40× objective, oil immersion. Bone marrow aspirate smear.
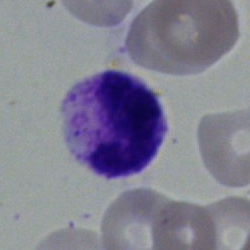The cell is polymorphonuclear neutrophil.